Bone marrow smear. 250 by 250 pixels: 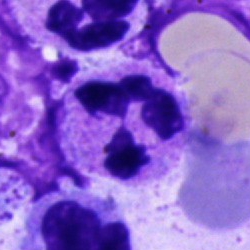
{"cell_type": "polymorphonuclear neutrophil", "lineage": "myeloid"}